Brightfield, 40× oil-immersion objective · bone marrow smear · May-Grünwald-Giemsa/Pappenheim stain — 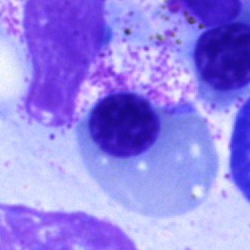
Classification — nucleated red blood cell.